Bone marrow smear.
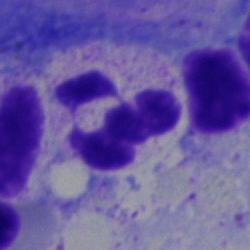Q: What is the morphological classification of this cell?
A: A neutrophil (segmented).